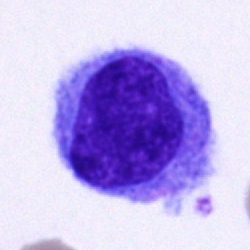 Classification — blast.